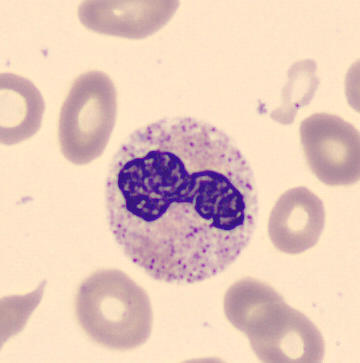 Peripheral blood film. Cell: neutrophil (band).